Bone marrow aspirate smear.
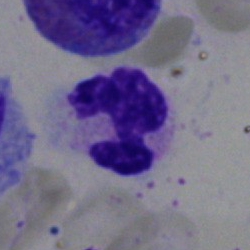

Morphological class = neutrophil (segmented).